Bone marrow aspirate smear: 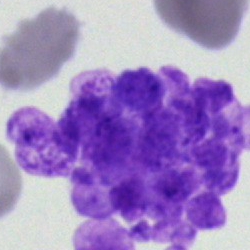

Specimen: bone marrow smear.
Classification: artifact.